Peripheral blood smear — 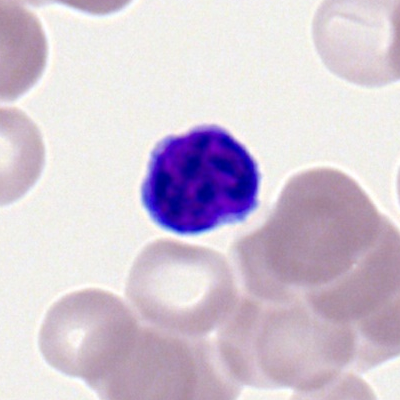

Q: What is the morphological classification of this cell?
A: A typical lymphocyte.